Bone marrow aspirate smear. Image size 250×250. Brightfield microscopy, 40× oil immersion:
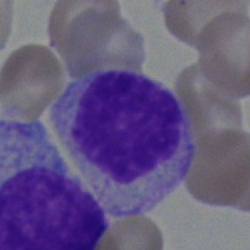

Impression — myelocyte.